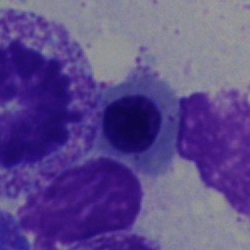 Morphological class — nucleated red cell.